Image size 250×250; May-Grünwald-Giemsa/Pappenheim stain; bone marrow aspirate smear
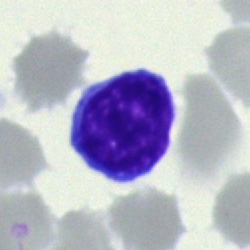Classification — lymphocyte.